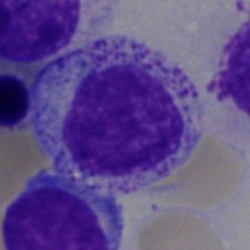The cell is myelocyte.